Peripheral blood smear.
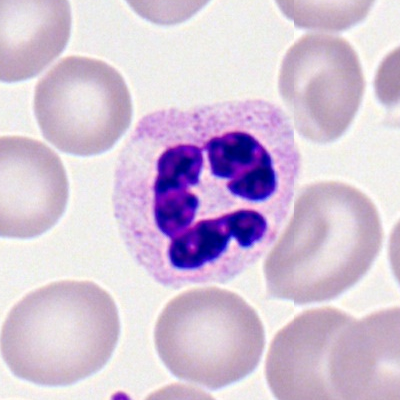
A neutrophil (segmented).